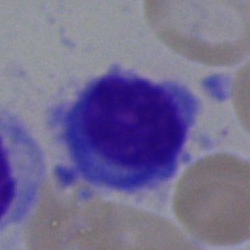Q: Identify the cell.
A: This is a plasma cell.